Bone marrow aspirate smear: 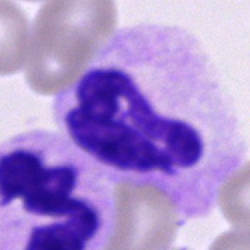
A neutrophil (segmented).